Bone marrow smear; 250×250 px:
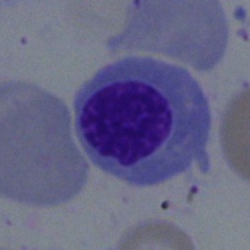

Classification — erythroblast.